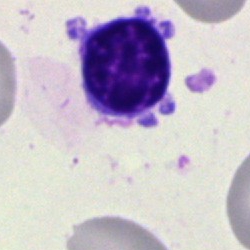

Impression → lymphocyte.